250 by 250 pixels; bone marrow aspirate smear; field centered on one cell
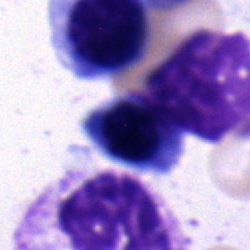
This is a normoblast.